Bone marrow smear: 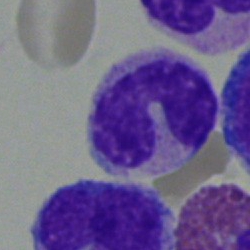
Q: What is the morphological classification of this cell?
A: Neutrophil (band).